Bone marrow smear. Cropped around one cell.
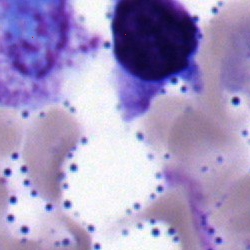Impression — nucleated red blood cell.